Bone marrow smear: 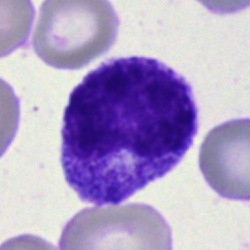 A metamyelocyte.